Peripheral blood smear
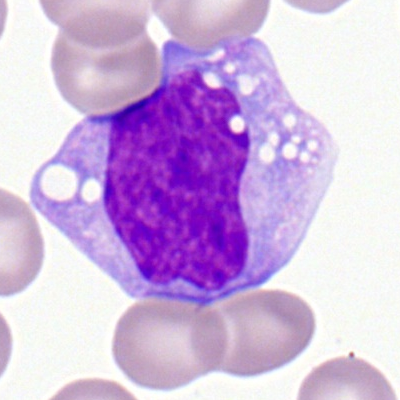
Monocyte.